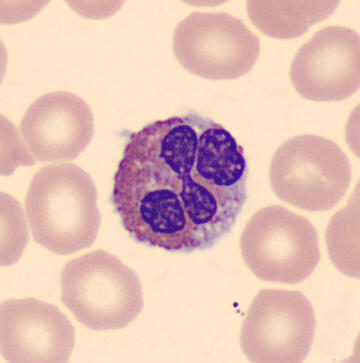
360 by 363 pixels; peripheral blood film. Impression → eosinophilic granulocyte.